Bone marrow smear: 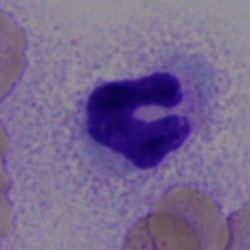{"cell_type": "neutrophil (segmented)", "lineage": "myeloid"}